Bone marrow aspirate smear. Pappenheim-stained: 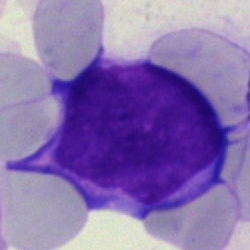

Showing a blast.